Bone marrow smear · Pappenheim-stained · 250×250 px: 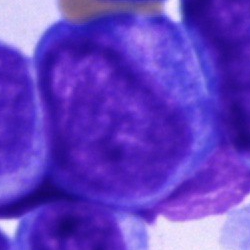
Classification — blast.